Peripheral blood smear; Romanowsky-type stain: 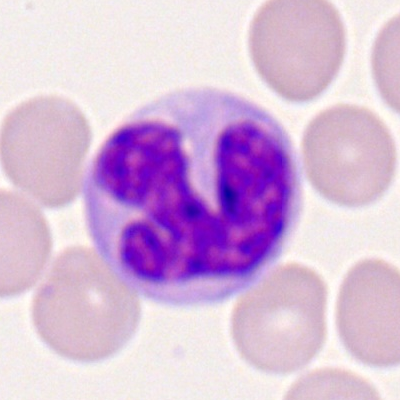 Cell = monocyte.